Peripheral blood film · 360 by 363 pixels — 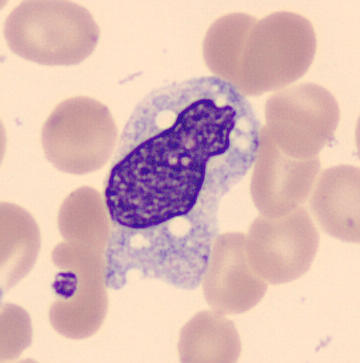

Identified as a monocyte.